Bone marrow smear — 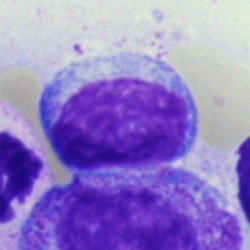The cell shown is a lymphocyte.